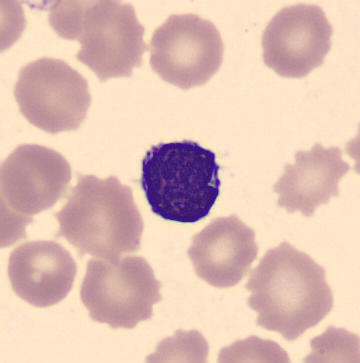Specimen: peripheral blood smear.
Morphological class: lymphocyte. MGG stain.